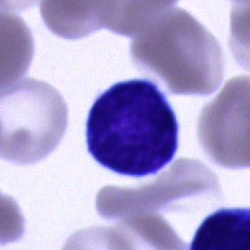
Classification = lymphocyte.